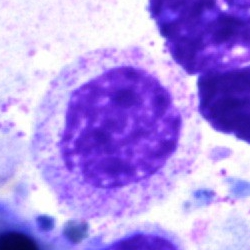 Cell — myelocyte.